Bone marrow aspirate smear
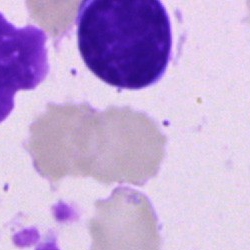 The cell shown is a lymphocyte.